40× oil immersion. Bone marrow aspirate smear: 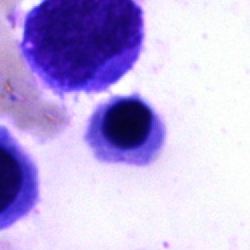 Morphological class = normoblast.